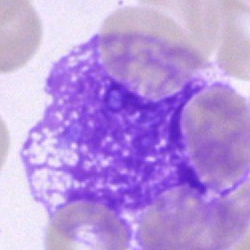

Cell at the center identified as an artefact.